Bone marrow aspirate smear: 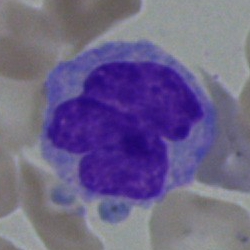Monocyte.